Single-cell crop; bone marrow smear; image size 250×250
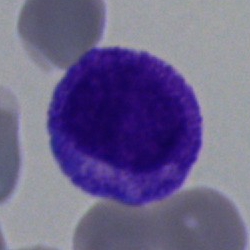 Morphological class = progranulocyte.